Bone marrow smear; 250 by 250 pixels.
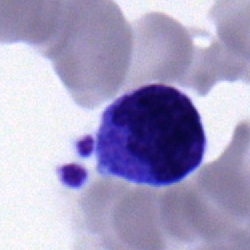 Q: Which cell type is shown here?
A: Monocyte.